Bone marrow aspirate smear. Image size 250×250.
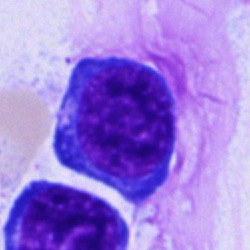
Q: What is shown here?
A: A normoblast.